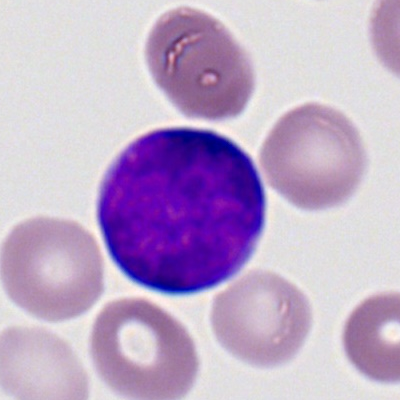Q: What cell is this?
A: A myeloid blast.